Bone marrow aspirate smear
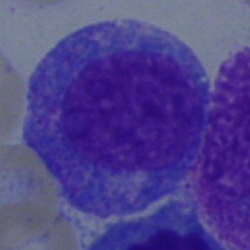 Showing a progranulocyte.